May-Grünwald-Giemsa/Pappenheim stain · bone marrow smear: 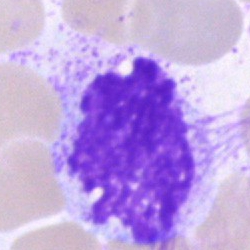

The cell is unidentifiable cell.